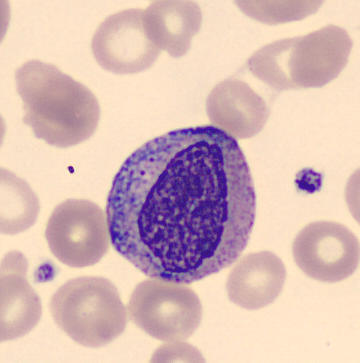 Identified as a myelocyte.